Image size 250×250; bone marrow smear; 40× objective, oil immersion
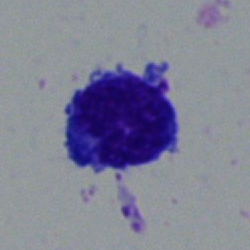 Cell = lymphocyte.